Field centered on one cell. Bone marrow aspirate smear
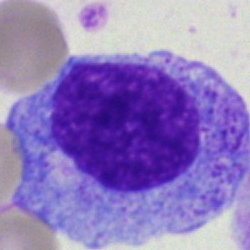
Q: Which cell type is shown here?
A: Progranulocyte.